Peripheral blood smear; 100× oil immersion, 14.14 px/µm; 400×400
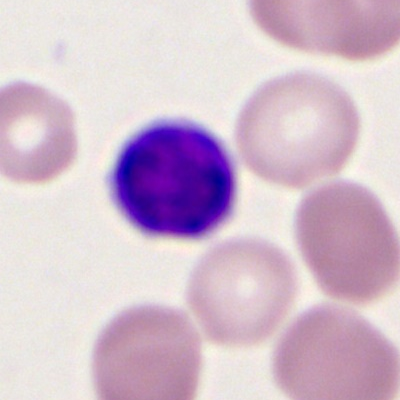
Showing a lymphocyte.